40× objective, oil immersion. Bone marrow aspirate smear. Cell of interest centered in the field:
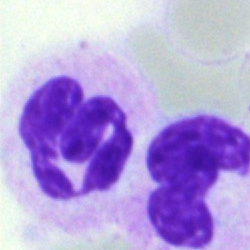 Segmented neutrophil.